Bone marrow aspirate smear — 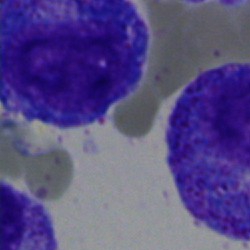The cell is promyelocyte.